Bone marrow aspirate smear; May-Grünwald-Giemsa/Pappenheim stain; 250 by 250 pixels.
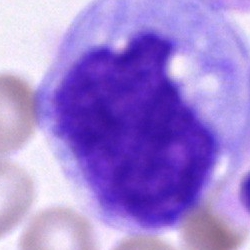

{"cell_type": "monocyte", "lineage": "myeloid"}